Bone marrow smear:
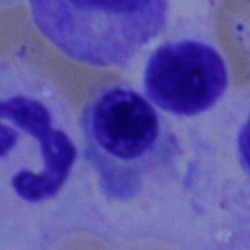
This is a neutrophil (segmented).